Bone marrow aspirate smear.
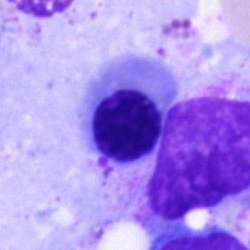

Classification: normoblast.